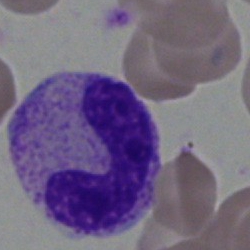This is a neutrophil (band).